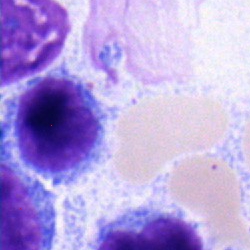 Specimen: bone marrow smear.
Morphological class: lymphocyte.
Lineage: lymphoid.